Bone marrow aspirate smear.
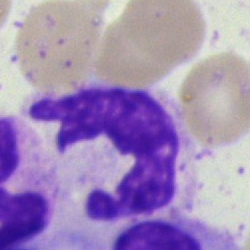Neutrophil (segmented).